Image size 250×250 · bone marrow aspirate smear · field centered on one cell: 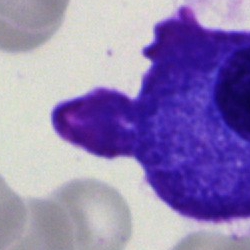

Classification = plasmacyte.